Bone marrow smear; cell of interest centered in the field; 40× objective, oil immersion
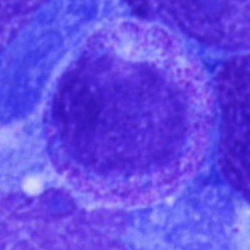
Impression — myelocyte.